Pappenheim-stained · bone marrow aspirate smear
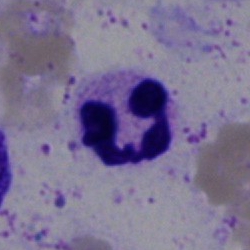Specimen: bone marrow smear.
Morphological class: neutrophil (segmented).
Lineage: myeloid.